Bone marrow smear
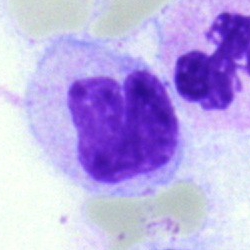

Morphology — neutrophil (band).